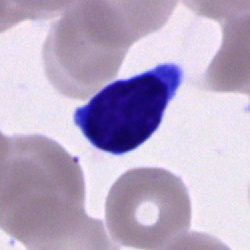 Q: What is the morphological classification of this cell?
A: Lymphocyte.